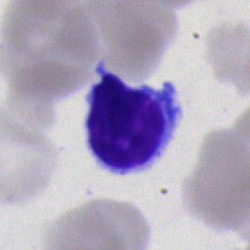Cell: lymphocyte.